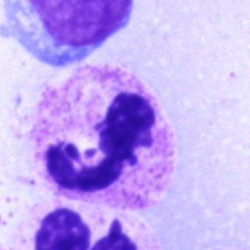 Bone marrow smear showing a polymorphonuclear neutrophil.